Bone marrow smear · 40× oil immersion:
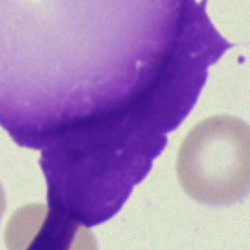 Cell = artefact.